Bone marrow aspirate smear. MGG-stained — 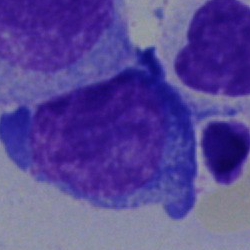 Classification: nucleated red blood cell.